Peripheral blood smear:
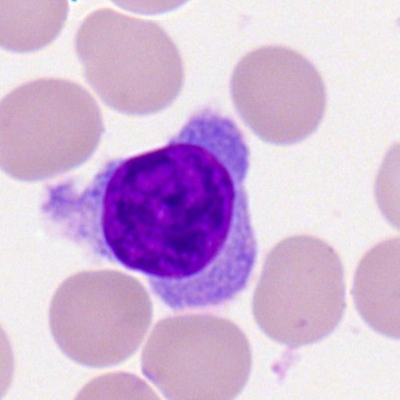

Impression → lymphocyte.